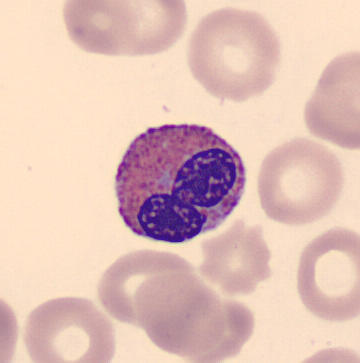Peripheral blood smear. May-Grünwald-Giemsa-stained.

Cell type — eosinophil.